Bone marrow smear:
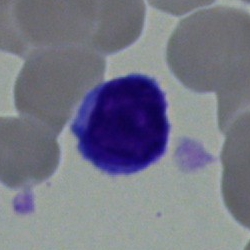 A lymphocyte.